250×250 px; bone marrow aspirate smear: 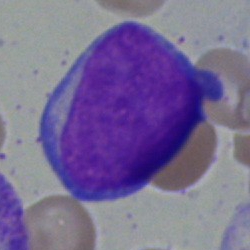
Q: Identify the cell.
A: It is a blast.